Bone marrow aspirate smear: 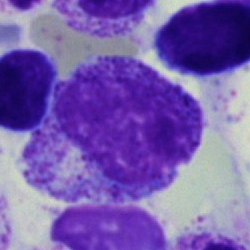

Classification — myelocyte.